Bone marrow aspirate smear · 250×250 — 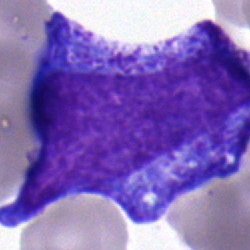

Morphology → progranulocyte.